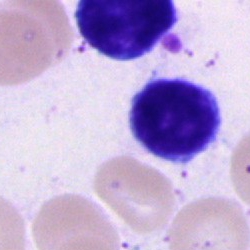 Bone marrow aspirate smear, cell at the center — lymphocyte.